250×250 px · bone marrow aspirate smear · single-cell crop.
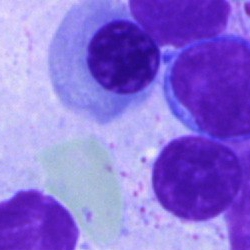
Nucleated red blood cell.